Bone marrow aspirate smear. Image size 250×250:
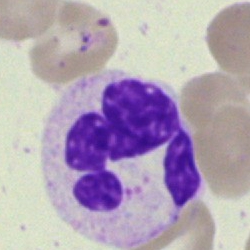

The classification is segmented neutrophil.